Bone marrow smear:
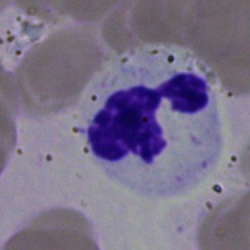 Morphological class — polymorphonuclear neutrophil.